40× objective, oil immersion · bone marrow aspirate smear: 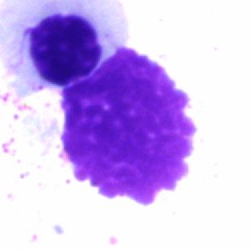Cell — artefact.